Cell of interest centered in the field; bone marrow aspirate smear — 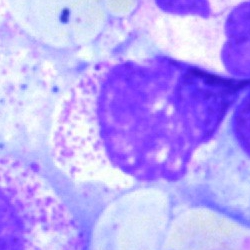 Morphology — artefact.